Bone marrow aspirate smear · brightfield, 40× oil-immersion objective — 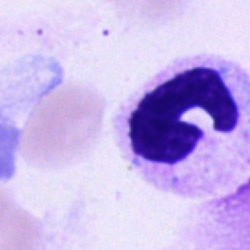

Q: Identify the cell.
A: This is a band neutrophil.